Bone marrow smear:
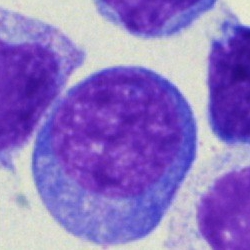Morphological class — blast.